Bone marrow smear. 250×250:
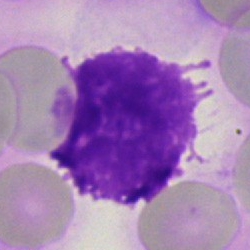

Cell at the center identified as an artifact.